Bone marrow smear; 250 by 250 pixels; May-Grünwald-Giemsa/Pappenheim stain:
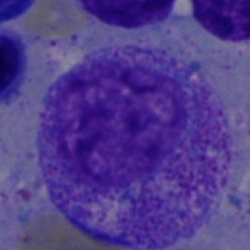The cell is myelocyte.